Bone marrow smear
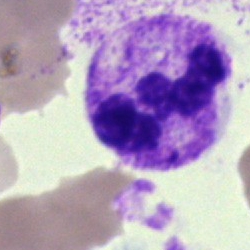

The morphological class is neutrophil (segmented).